MGG-stained. Bone marrow aspirate smear. 250×250.
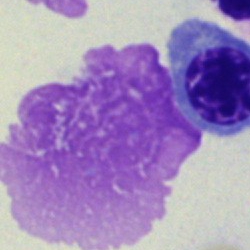
Classification — artifact.